Bone marrow smear · cropped around one cell: 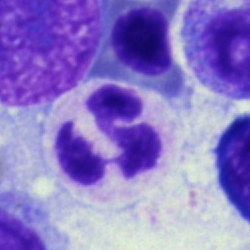 Classification: polymorphonuclear neutrophil.